Bone marrow aspirate smear · cell of interest centered in the field:
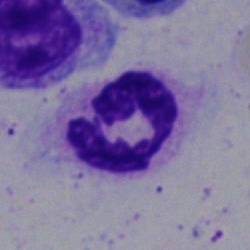 Showing a polymorphonuclear neutrophil.